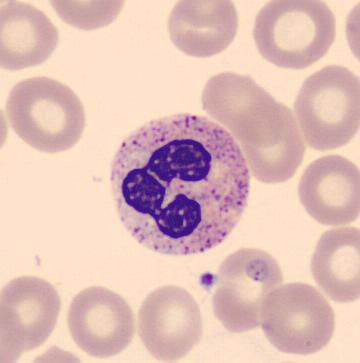The morphological class is polymorphonuclear neutrophil.